Romanowsky-type stain; peripheral blood smear; 400×400 px
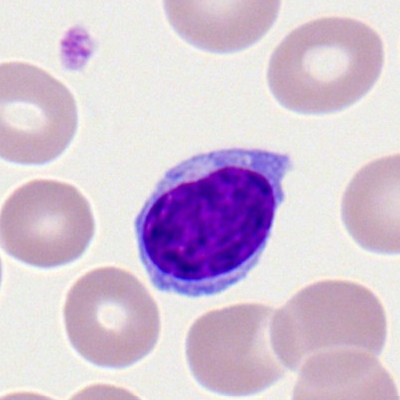Impression — lymphocyte.